Bone marrow aspirate smear
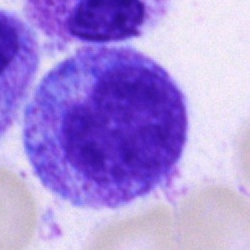Cell at the center identified as a promyelocyte.